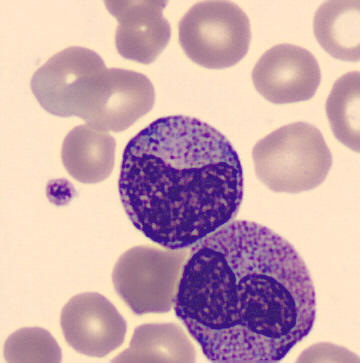

Morphology → metamyelocyte. 360×363 px; peripheral blood film; MGG stain.